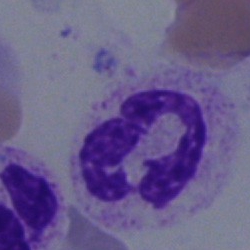
{"cell_type": "polymorphonuclear neutrophil", "lineage": "myeloid"}